Bone marrow smear: 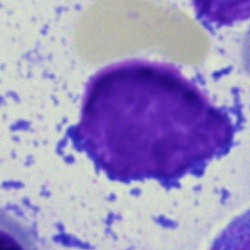 Q: What is shown here?
A: This is an artefact.